40× objective, oil immersion · bone marrow smear:
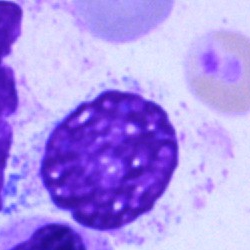
An artifact.